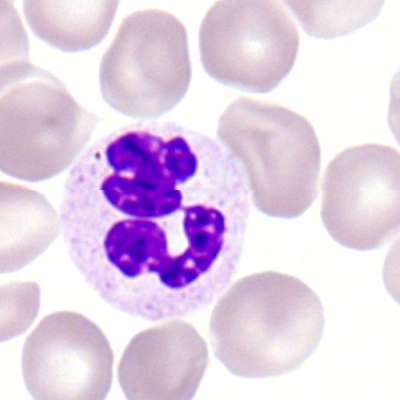
The cell is segmented neutrophil.